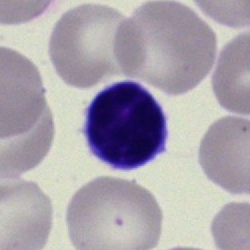

The morphological class is lymphocyte.